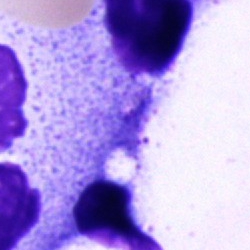

Classification = artifact.